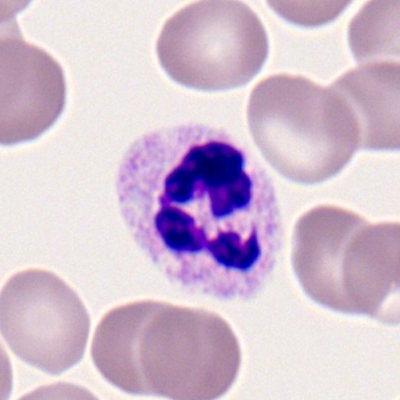
Showing a neutrophil (segmented).